Bone marrow smear — 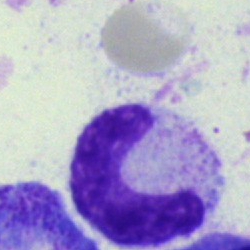

Impression — band-form neutrophil.